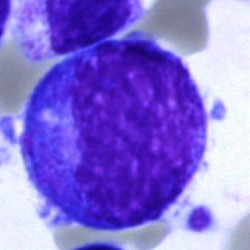 Morphology consistent with a promyelocyte.